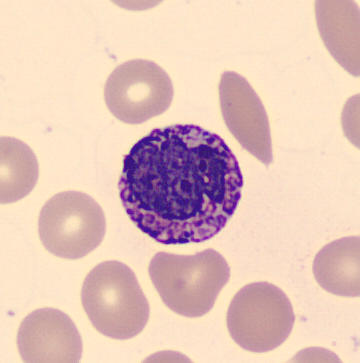 A basophilic granulocyte.

Peripheral blood film; 360×363.